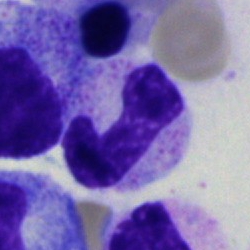
Morphology — band-form neutrophil.